Bone marrow smear
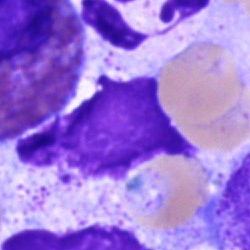 The cell shown is an artifact.